Bone marrow aspirate smear. Single-cell crop
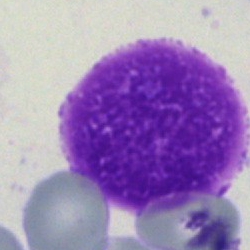

Classification — artifact.